Bone marrow smear: 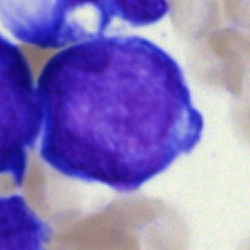 Showing a blast cell.